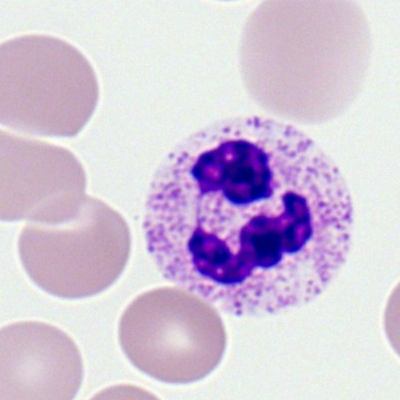 Single-cell crop from a peripheral blood smear: polymorphonuclear neutrophil.